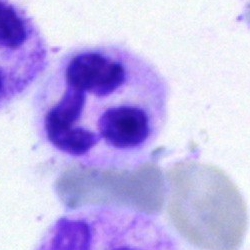Impression — segmented neutrophil.